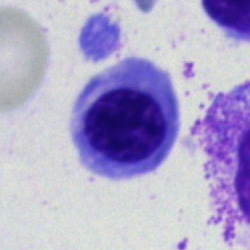Single-cell crop from a bone marrow smear: nucleated red cell.